Bone marrow aspirate smear · cropped around one cell.
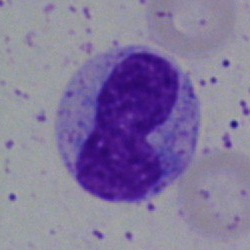

Q: What type of cell is this?
A: A band neutrophil.